Bone marrow smear:
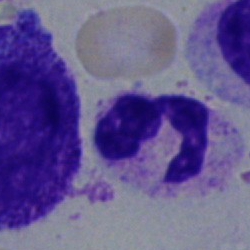

Q: Identify the cell.
A: It is a neutrophil (segmented).